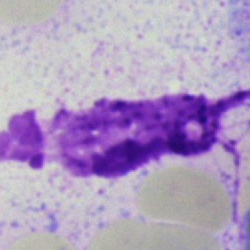

Showing an artifact.